Bone marrow smear
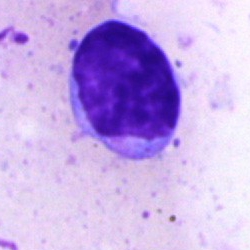
Specimen: bone marrow aspirate smear.
Classification: lymphocyte.